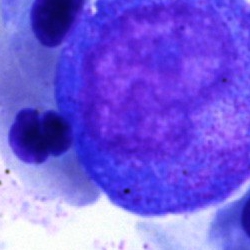Morphological class = progranulocyte.